Bone marrow aspirate smear · brightfield microscopy, 40× oil immersion — 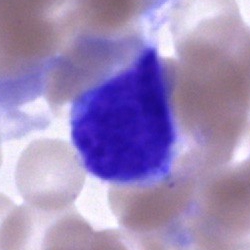
Specimen: bone marrow smear.
Cell: unidentifiable cell.